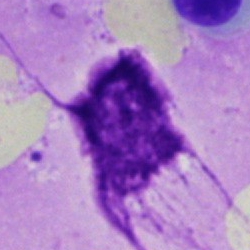Specimen: bone marrow smear.
Classification: artefact.